MGG-stained · peripheral blood film.
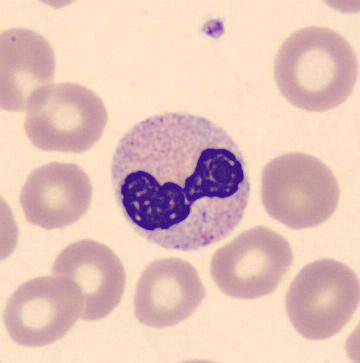Classification — band-form neutrophil.